250×250 · May-Grünwald-Giemsa/Pappenheim stain · bone marrow smear:
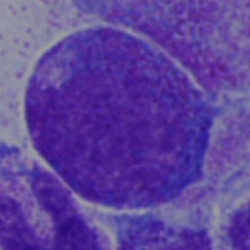

Morphological class: progranulocyte.